Bone marrow smear.
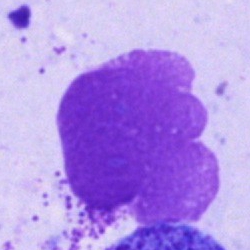 Q: What is shown here?
A: This is an artefact.